Cell of interest centered in the field; bone marrow aspirate smear:
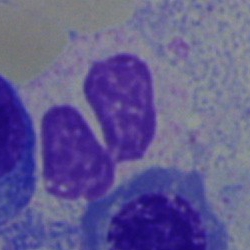

Cell type = polymorphonuclear neutrophil.